Bone marrow smear.
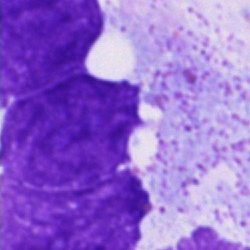Morphology — artifact.